Bone marrow smear.
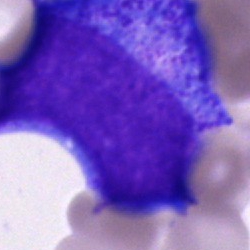Morphology — progranulocyte.